Image size 400×400. Peripheral blood film. Romanowsky-stained.
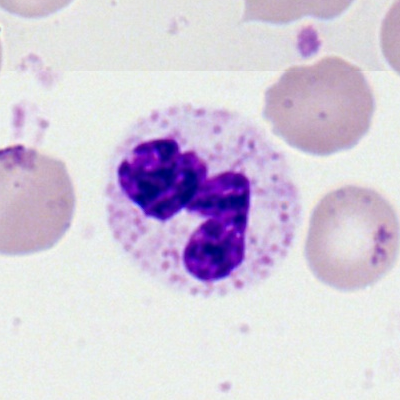Q: What type of cell is this?
A: This is a polymorphonuclear neutrophil.